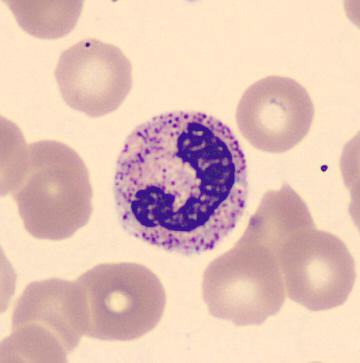 Identified as a neutrophil (segmented).

Image: Peripheral blood film.